Bone marrow smear:
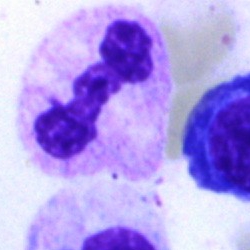

Morphology → polymorphonuclear neutrophil.